Bone marrow aspirate smear
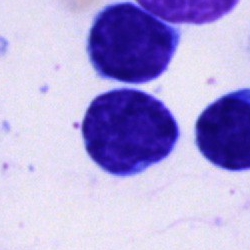

Q: What cell is this?
A: A lymphocyte.